Bone marrow smear: 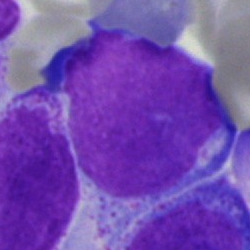
A blast.